250 by 250 pixels · bone marrow smear — 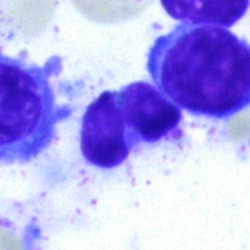 Cell at the center identified as an artifact.